Bone marrow smear — 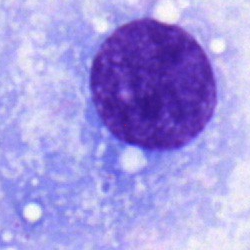Q: What is the morphological classification of this cell?
A: Plasmacyte.